Bone marrow smear; field centered on one cell.
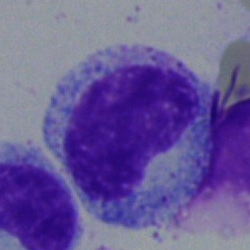Q: What cell is this?
A: It is a metamyelocyte.